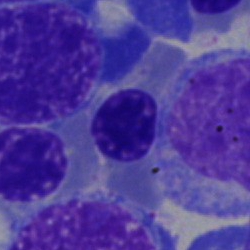This is a nucleated red cell.